Bone marrow smear.
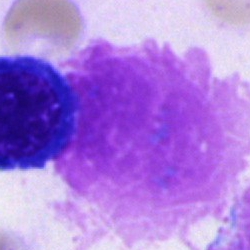 The cell type is artifact.